May-Grünwald-Giemsa stain; bone marrow smear
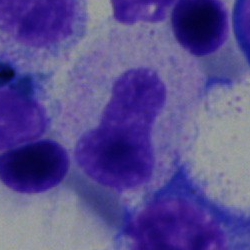

Q: Identify the cell.
A: It is a band neutrophil.